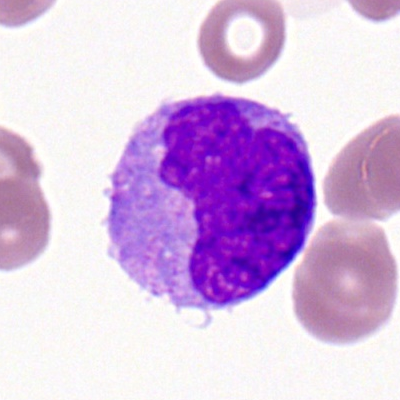

Morphological class = monocyte.